Peripheral blood smear; imaged on a CellaVision DM96 analyser: 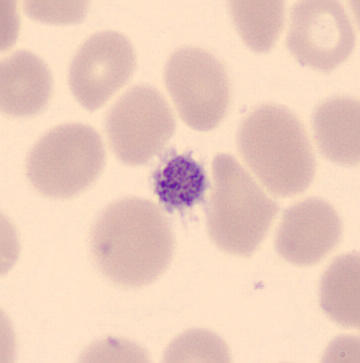Impression → thrombocyte.